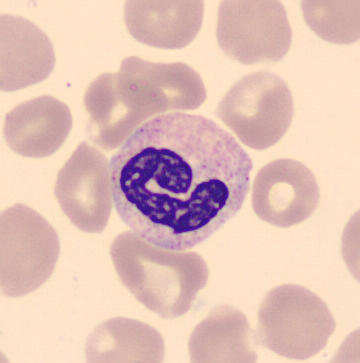May Grünwald-Giemsa stain. Peripheral blood film. 360×363 px.
Showing a band-form neutrophil.